Bone marrow aspirate smear. Single-cell crop — 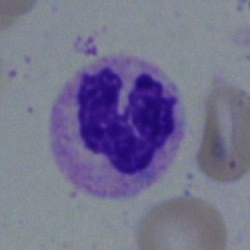

{"cell_type": "band-form neutrophil", "lineage": "myeloid"}